Bone marrow aspirate smear — 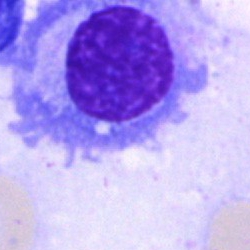 The cell shown is a plasmacyte.